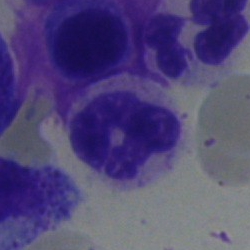Cell type — segmented neutrophil.